Bone marrow smear
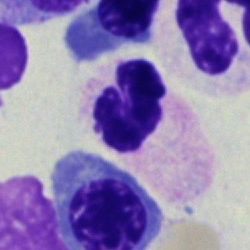

Specimen: bone marrow smear.
Morphological class: segmented neutrophil.